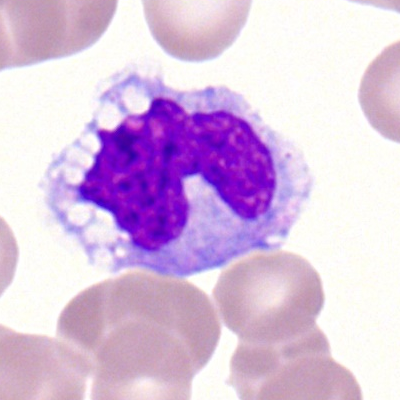The cell type is monocyte.